40× oil immersion · bone marrow aspirate smear: 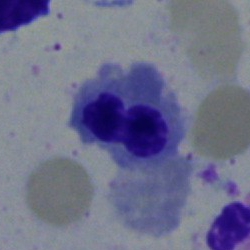
The cell is normoblast.